Field centered on one cell · bone marrow smear: 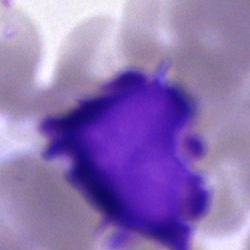 Cell at the center identified as an artefact.